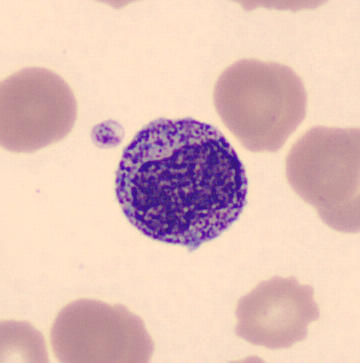

Image: May Grünwald-Giemsa stain; peripheral blood smear.
Q: Identify the cell.
A: A metamyelocyte.